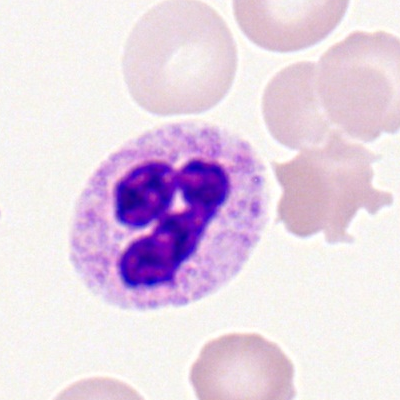 Q: Identify the cell.
A: A neutrophil (segmented).